Bone marrow aspirate smear — 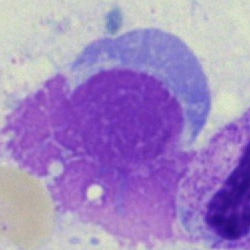 Q: What is shown here?
A: An artefact.